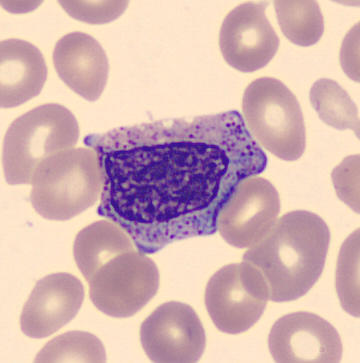

Classification: metamyelocyte.